May-Grünwald-Giemsa/Pappenheim stain; bone marrow aspirate smear:
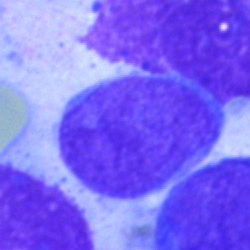A blast.